Peripheral blood film: 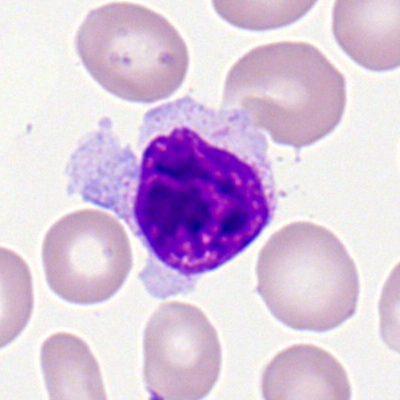Morphology consistent with a typical lymphocyte.